Image size 250×250; bone marrow smear; field centered on one cell: 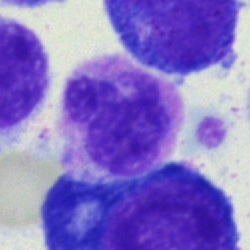 Cell at the center identified as a polymorphonuclear neutrophil.